Bone marrow aspirate smear — 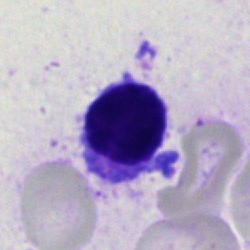Impression — lymphocyte.